Bone marrow aspirate smear:
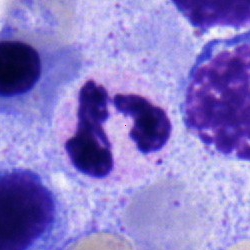

The cell shown is a neutrophil (segmented).